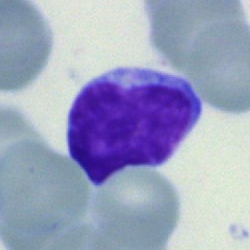
Q: What is the morphological classification of this cell?
A: This is a lymphocyte.